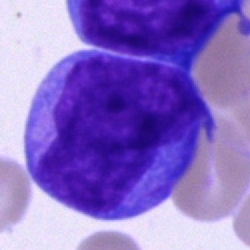
Morphological class — blast.